Field centered on one cell · peripheral blood smear
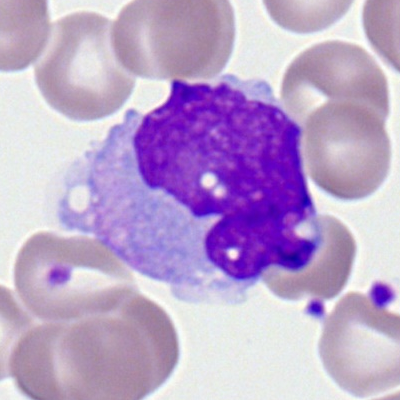
This is a monocyte.